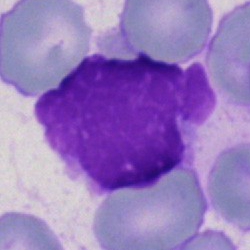Morphology → artifact.